Bone marrow aspirate smear. Brightfield microscopy, 40× oil immersion. Single-cell crop:
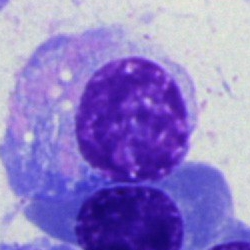

Cell = plasma cell.